Bone marrow aspirate smear. Cropped around one cell.
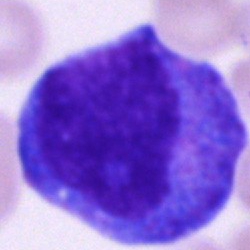Promyelocyte.